Bone marrow aspirate smear · May-Grünwald-Giemsa stain: 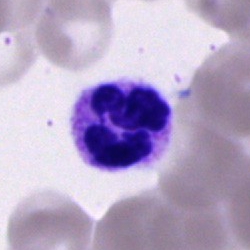 Classification: segmented neutrophil.